Cell of interest centered in the field · bone marrow smear: 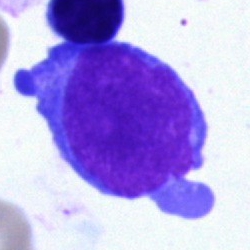 Cell type — blast cell.